Brightfield, 40× oil-immersion objective; bone marrow smear
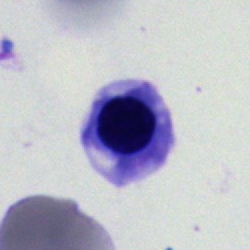
This is a nucleated red cell.